250×250 px. Brightfield microscopy, 40× oil immersion. Bone marrow smear:
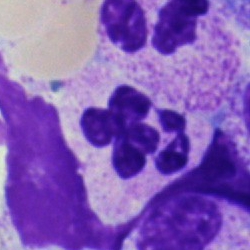Morphology → neutrophil (segmented).